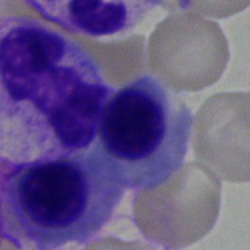

Specimen: bone marrow aspirate smear.
Morphological class: erythroblast.
Lineage: erythroid.